May-Grünwald-Giemsa/Pappenheim stain; 40× oil immersion; bone marrow aspirate smear — 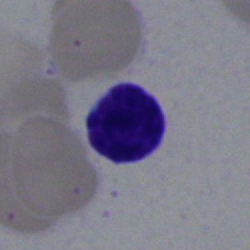This is a lymphocyte.